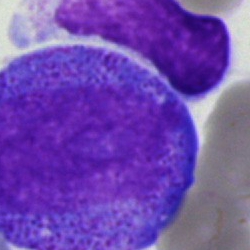

Classification — promyelocyte.